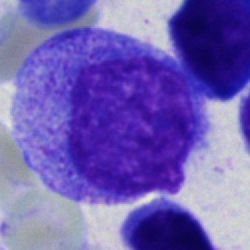 Bone marrow smear showing a promyelocyte.